Peripheral blood smear — 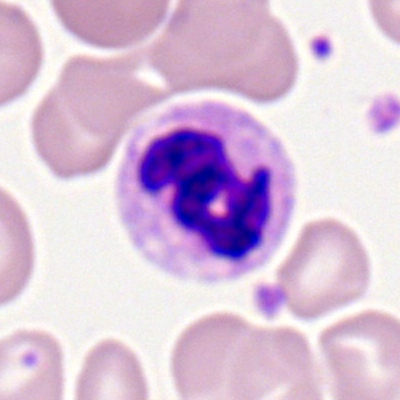 Specimen: peripheral blood film.
Cell type: polymorphonuclear neutrophil.
Lineage: myeloid.